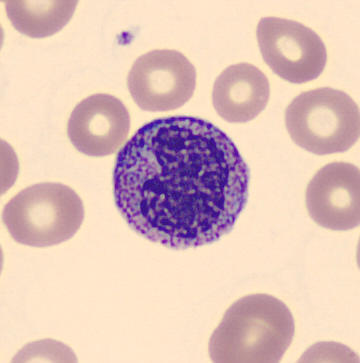

Morphology → metamyelocyte. Preparation: Peripheral blood smear · MGG stain.